250×250; bone marrow aspirate smear; MGG-stained.
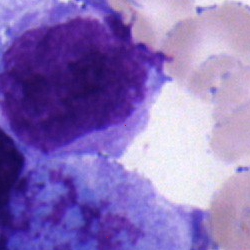

A blast.